Peripheral blood film · 100× oil immersion, 14.14 px/µm: 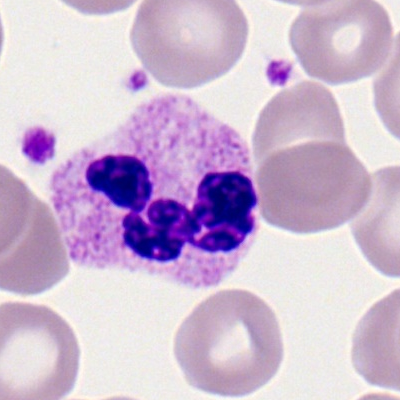

Q: What type of cell is this?
A: It is a segmented neutrophil.